Bone marrow aspirate smear — 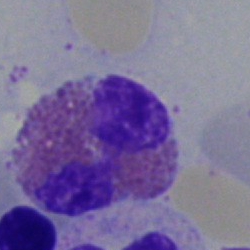

Cell — eosinophil.